Image size 400×400 · peripheral blood smear
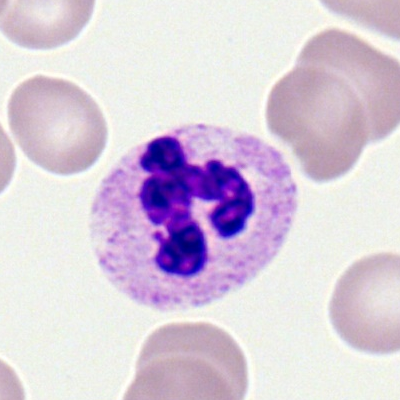
Cell type — neutrophil (segmented).